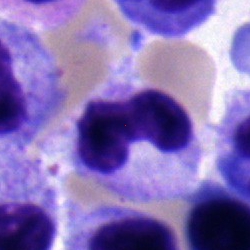Morphological class = metamyelocyte.